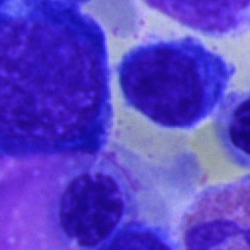Q: What type of cell is this?
A: It is a lymphocyte.